Peripheral blood smear:
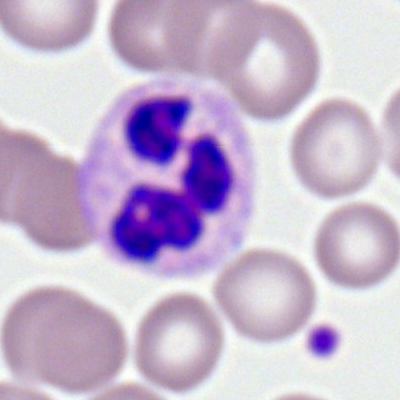 Morphological class = neutrophil (segmented).